250 by 250 pixels. Bone marrow smear. Brightfield microscopy, 40× oil immersion.
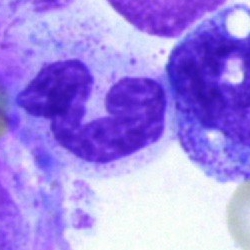
Showing a neutrophil (segmented).